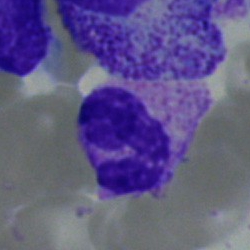 This is a neutrophil (segmented).